Bone marrow smear. May-Grünwald-Giemsa/Pappenheim stain — 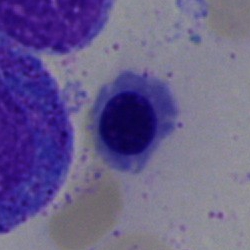
Morphological class = nucleated red blood cell.